Bone marrow aspirate smear — 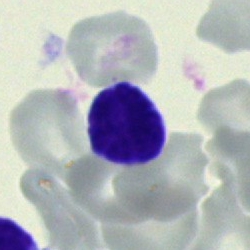 Cell type = lymphocyte.